Bone marrow aspirate smear:
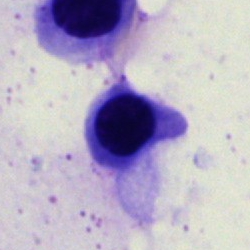Showing a normoblast.